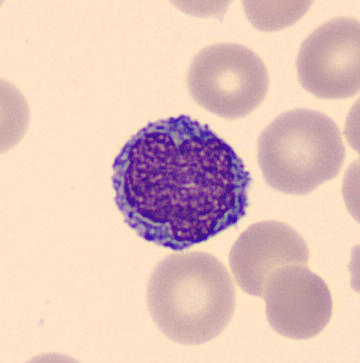 Specimen: peripheral blood smear.
Classification: monocyte.
Lineage: myeloid.

Acquisition: May Grünwald-Giemsa stain. CellaVision DM96 digital cell image.